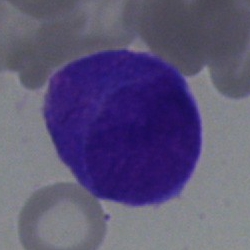
Q: What is the morphological classification of this cell?
A: A blast cell.